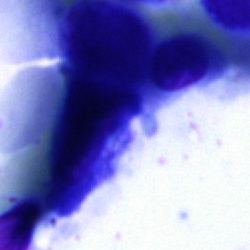Bone marrow smear showing an artifact.